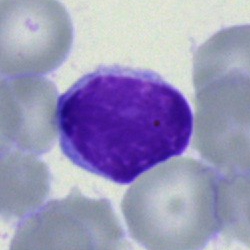

A lymphocyte on a bone marrow smear.